Bone marrow smear — 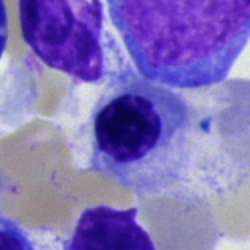

Cell: nucleated red blood cell.